Bone marrow aspirate smear · cropped around one cell
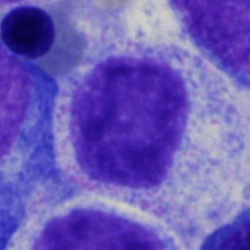Q: Identify the cell.
A: It is a myelocyte.